Field centered on one cell; bone marrow smear.
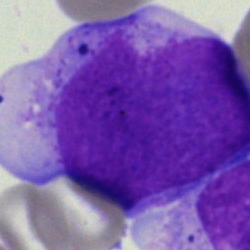
Cell type: blast cell.